Bone marrow aspirate smear.
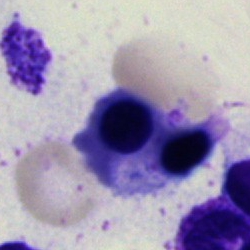Showing an erythroblast.